Bone marrow aspirate smear.
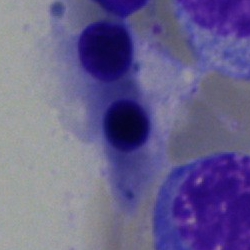 The cell shown is an erythroblast.